Bone marrow aspirate smear — 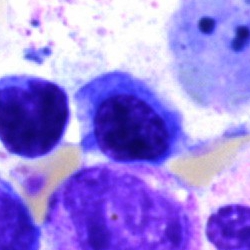

This is a nucleated red blood cell.